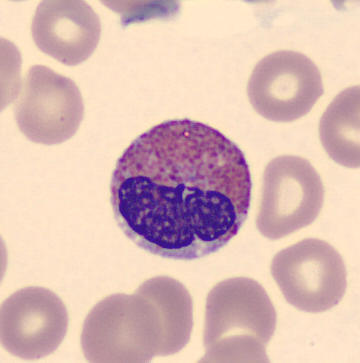
Acquisition: Peripheral blood film.

Classification — eosinophilic granulocyte.